40× objective, oil immersion; bone marrow aspirate smear:
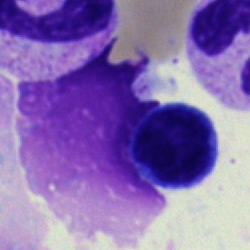 Cell at the center identified as an artefact.